Bone marrow aspirate smear
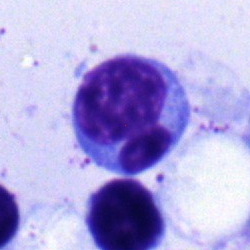

The cell shown is a monocyte.